Peripheral blood smear; MGG stain.
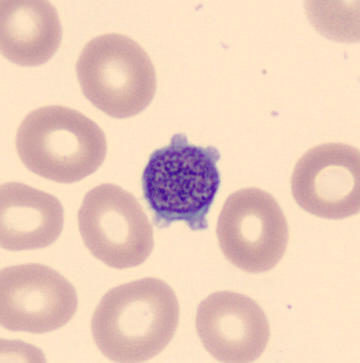Morphology consistent with a platelet.